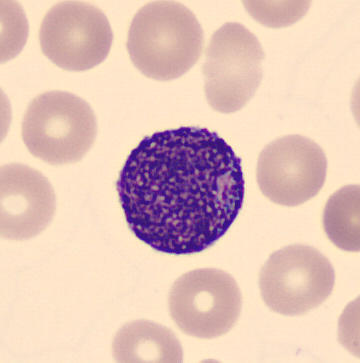 Preparation: Peripheral blood smear; CellaVision DM96.
Cell type = progranulocyte.